Bone marrow smear — 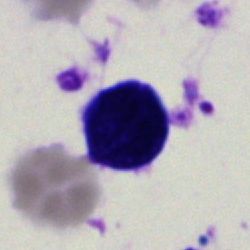 An artifact.